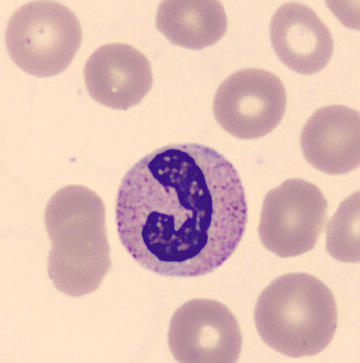 Identified as a band-form neutrophil. Peripheral blood film · May-Grünwald-Giemsa-stained.